Image size 250×250. Bone marrow aspirate smear. Cell of interest centered in the field:
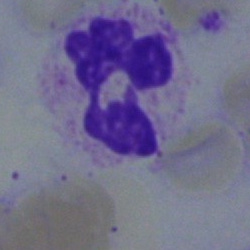

This is a segmented neutrophil.